Bone marrow smear
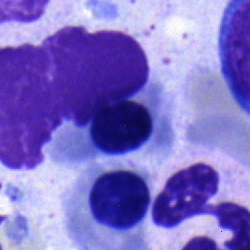
Classification — nucleated red blood cell.